Cropped around one cell · brightfield microscopy, 40× oil immersion · bone marrow smear — 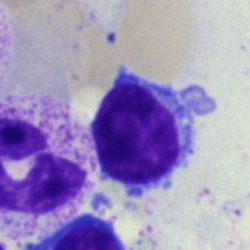
Classification — lymphocyte.